Bone marrow aspirate smear:
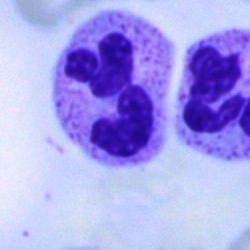 Cell at the center identified as a segmented neutrophil.